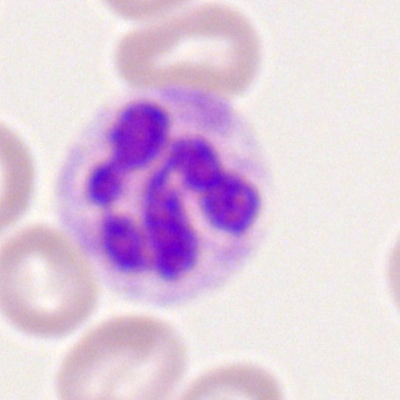 Specimen: peripheral blood film.
Classification: neutrophil (segmented).
Lineage: myeloid.